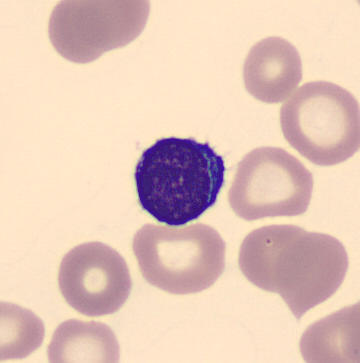

The cell type is lymphocyte.

Peripheral blood film.